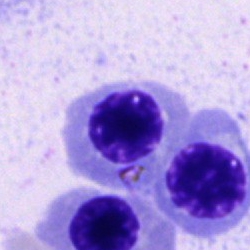 A nucleated red blood cell on a bone marrow smear.